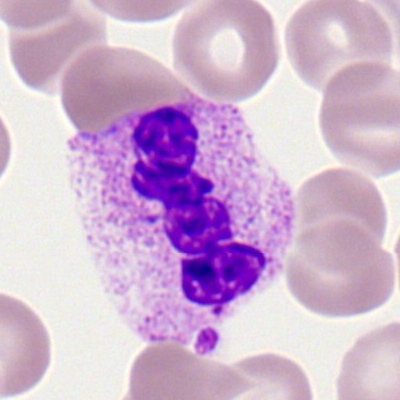Peripheral blood smear showing a segmented neutrophil.